Bone marrow aspirate smear.
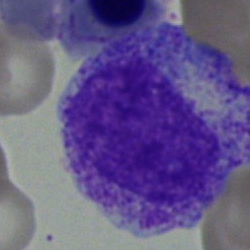

Q: Identify the cell.
A: This is a myelocyte.